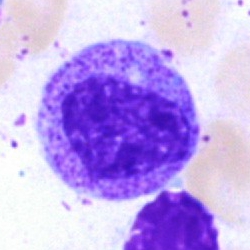A myelocyte.